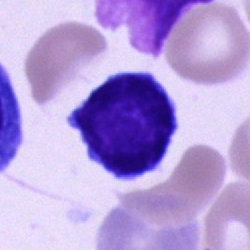 Cell type = lymphocyte.